Bone marrow aspirate smear:
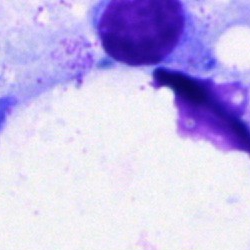
This is an artifact.